Bone marrow aspirate smear; Pappenheim-stained:
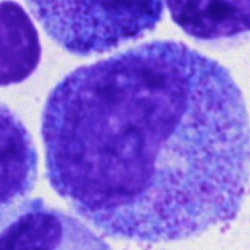 A progranulocyte.